Peripheral blood smear:
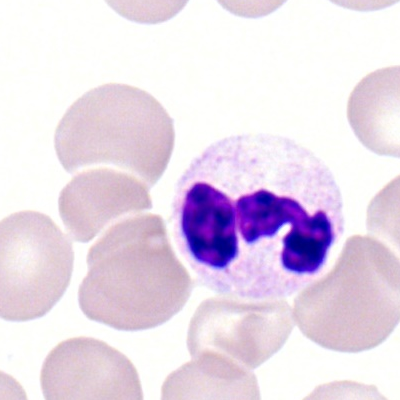

Specimen: peripheral blood smear.
Classification: neutrophil (segmented).
Lineage: myeloid.